40× objective, oil immersion · bone marrow smear.
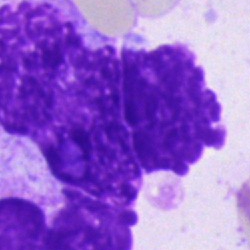

Morphology consistent with an artefact.